Bone marrow aspirate smear:
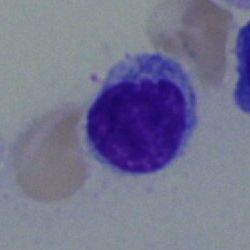{"cell_type": "lymphocyte"}